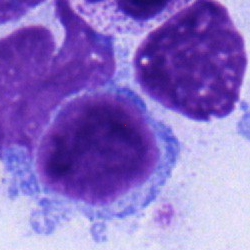

Q: What type of cell is this?
A: It is a lymphocyte.